Bone marrow aspirate smear; cell of interest centered in the field.
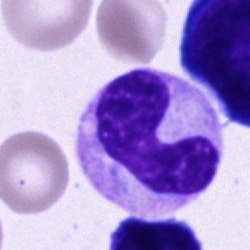Q: Identify the cell.
A: Neutrophil (band).